Bone marrow aspirate smear:
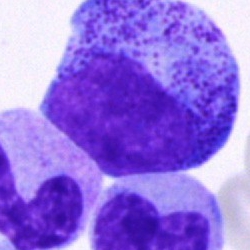Q: What is the morphological classification of this cell?
A: A promyelocyte.